Bone marrow smear: 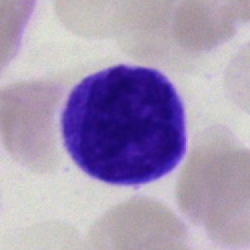Morphological class = lymphocyte.